May-Grünwald-Giemsa/Pappenheim stain; bone marrow smear — 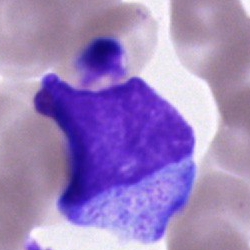

Q: What is the morphological classification of this cell?
A: It is a promyelocyte.